Bone marrow aspirate smear; May-Grünwald-Giemsa stain; 250×250 — 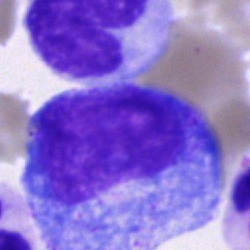

The cell shown is a promyelocyte.